Bone marrow aspirate smear; 250×250:
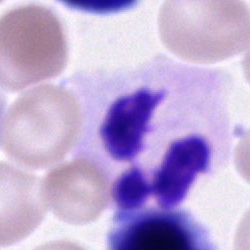A polymorphonuclear neutrophil.